Bone marrow aspirate smear:
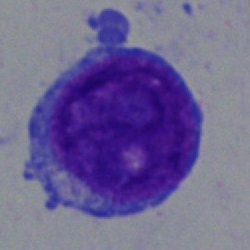A blast cell.